Bone marrow aspirate smear.
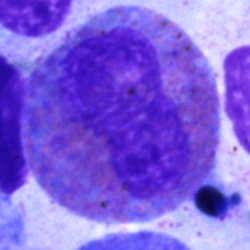 The classification is eosinophil.